Romanowsky stain. Peripheral blood smear — 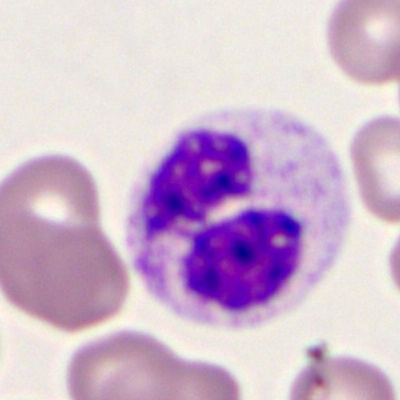Morphology consistent with a polymorphonuclear neutrophil.